250×250 px. Cell of interest centered in the field. Bone marrow aspirate smear
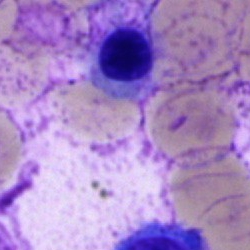
Q: Identify the cell.
A: Nucleated red cell.